Bone marrow aspirate smear. Pappenheim-stained.
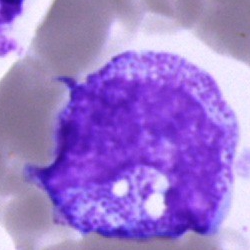
This is a band neutrophil.